Brightfield, 40× oil-immersion objective · Pappenheim-stained · bone marrow smear — 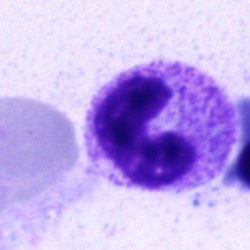
Cell at the center identified as a band neutrophil.